Bone marrow smear
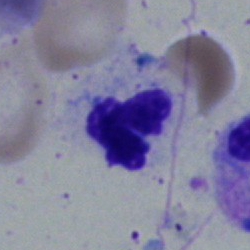Q: Which cell type is shown here?
A: Polymorphonuclear neutrophil.